Bone marrow smear; cropped around one cell; 250 by 250 pixels: 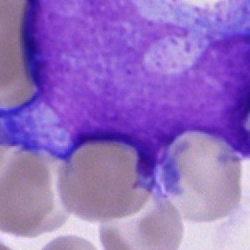

Specimen: bone marrow aspirate smear.
Cell type: artifact.